MGG-stained; bone marrow aspirate smear:
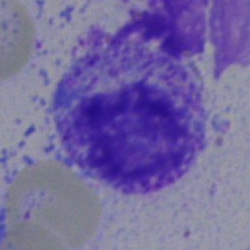Morphology consistent with a myelocyte.